Bone marrow smear: 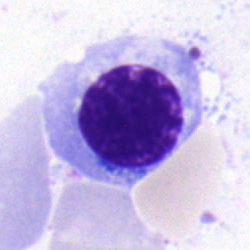
Impression → normoblast.